Bone marrow smear — 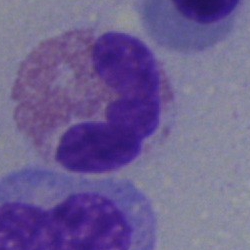

Q: What type of cell is this?
A: Eosinophil.